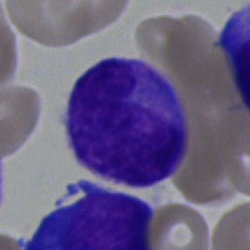Classification — monocyte.